MGG-stained · bone marrow smear.
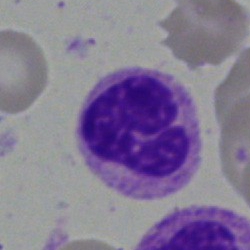 Impression → neutrophil (segmented).